Peripheral blood film; brightfield, 100× oil-immersion objective: 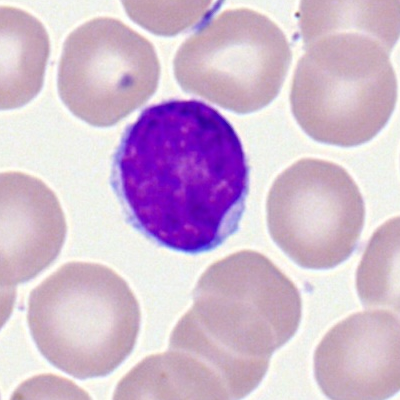 Q: Identify the cell.
A: It is a typical lymphocyte.